Bone marrow smear; brightfield microscopy, 40× oil immersion; May-Grünwald-Giemsa/Pappenheim stain — 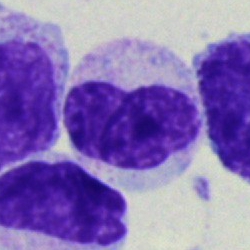Band neutrophil.